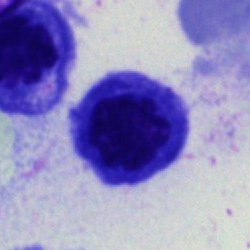

This is an erythroblast.